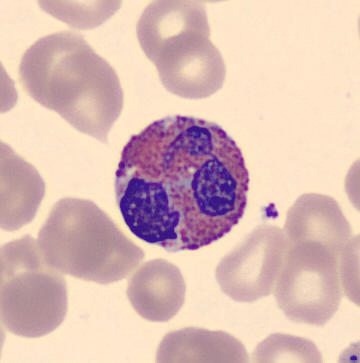Peripheral blood film; cropped around one cell. The morphological class is eosinophilic granulocyte.